Peripheral blood smear; cropped around one cell; image size 400×400
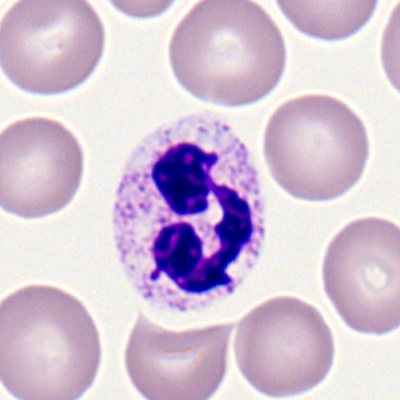A polymorphonuclear neutrophil.